MGG-stained; bone marrow aspirate smear.
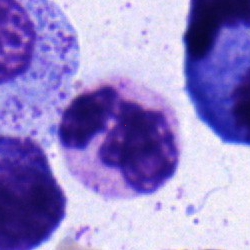The cell shown is a polymorphonuclear neutrophil.